Bone marrow smear — 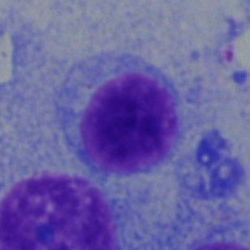Specimen: bone marrow aspirate smear.
Classification: lymphocyte.